Bone marrow aspirate smear — 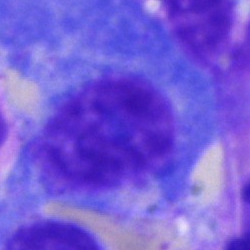

Morphology — plasma cell.